Bone marrow smear: 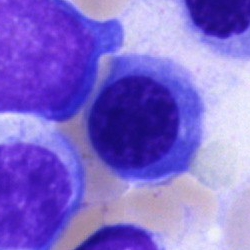

Specimen: bone marrow aspirate smear.
Classification: nucleated red blood cell.
Lineage: erythroid.